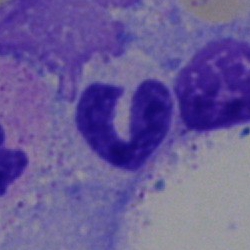Bone marrow aspirate smear, cell at the center — neutrophil (segmented).